Bone marrow aspirate smear; brightfield, 40× oil-immersion objective — 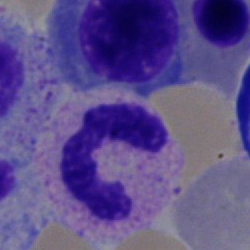Specimen: bone marrow aspirate smear.
Cell type: segmented neutrophil.
Lineage: myeloid.